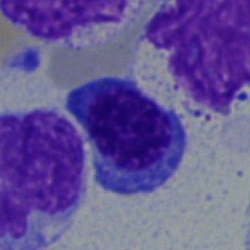
A nucleated red cell.